Bone marrow smear · cell of interest centered in the field:
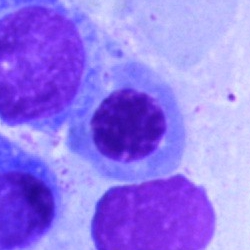{"cell_type": "nucleated red cell"}